Cell of interest centered in the field; bone marrow smear.
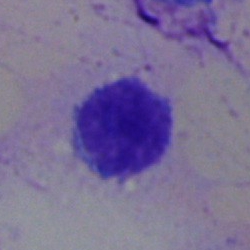

Q: What cell is this?
A: A lymphocyte.